40× objective, oil immersion; May-Grünwald-Giemsa stain; bone marrow aspirate smear — 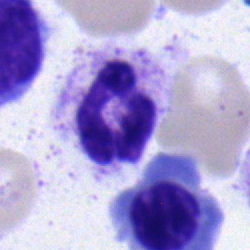 Cell = neutrophil (segmented).